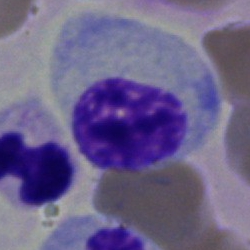

Cell at the center identified as a myelocyte.